Bone marrow smear
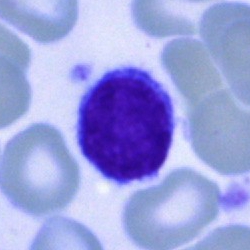

Cell type — lymphocyte.